Bone marrow aspirate smear.
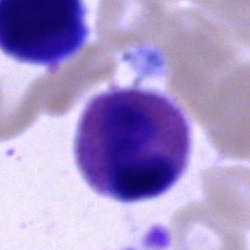Showing an eosinophilic granulocyte.